Bone marrow aspirate smear.
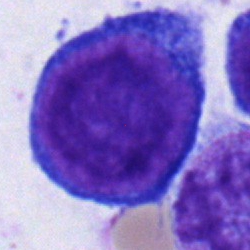Pronormoblast.